Brightfield, 40× oil-immersion objective. Bone marrow aspirate smear. Image size 250×250 — 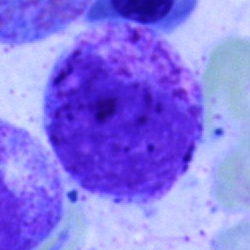
Specimen: bone marrow smear.
Classification: basophilic granulocyte.
Lineage: myeloid.